Bone marrow smear: 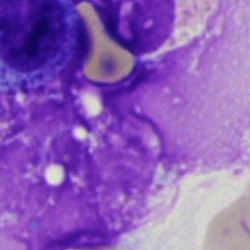 Cell = artefact.